Bone marrow smear
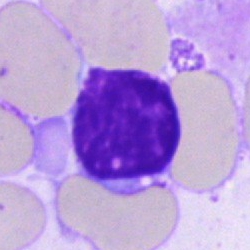

Morphological class: lymphocyte.